Bone marrow aspirate smear
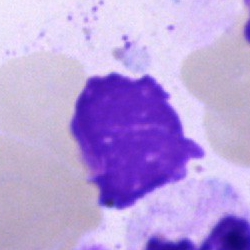 Cell — artefact.